Bone marrow aspirate smear.
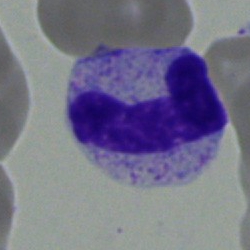
Showing a neutrophil (band).